MGG-stained. Field centered on one cell. Bone marrow smear: 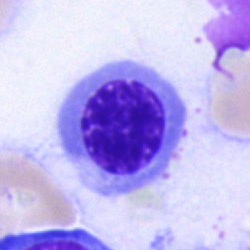Cell at the center identified as a normoblast.